Bone marrow smear: 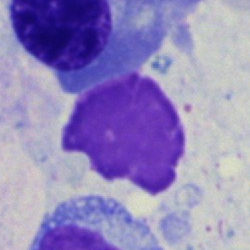
Q: What is shown here?
A: Artifact.